Cropped around one cell; bone marrow smear — 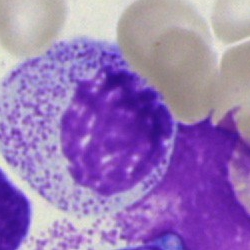Cell: myelocyte.